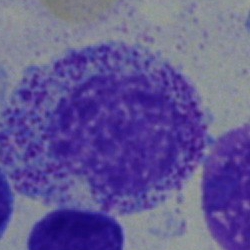Classification = myelocyte.